Bone marrow smear
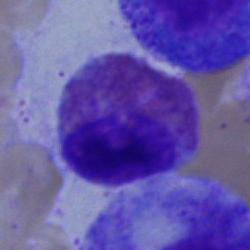 Morphology consistent with an eosinophil.